Bone marrow aspirate smear
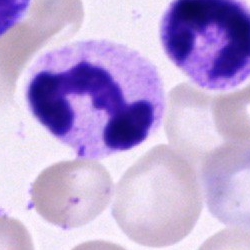 This is a segmented neutrophil.